Image size 250×250; bone marrow smear.
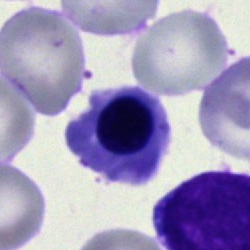Normoblast.